Bone marrow aspirate smear · May-Grünwald-Giemsa/Pappenheim stain:
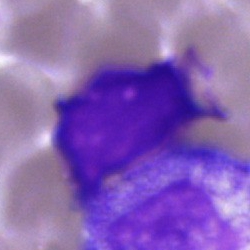

Impression → artifact.